Field centered on one cell. Bone marrow smear
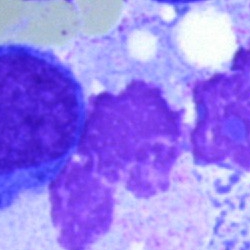

Impression — artifact.